Bone marrow aspirate smear — 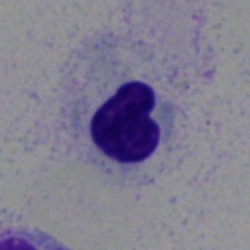

Cell at the center identified as an erythroblast.